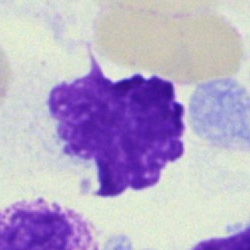Bone marrow aspirate smear, cell at the center — artefact.